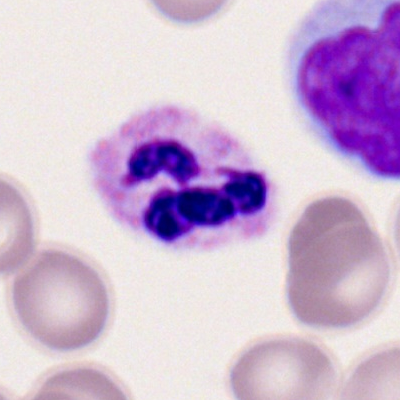

Q: Identify the cell.
A: A polymorphonuclear neutrophil.